Bone marrow smear. May-Grünwald-Giemsa stain.
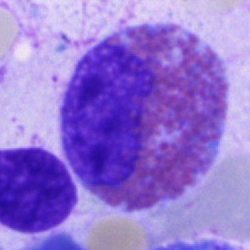
Showing an eosinophil.